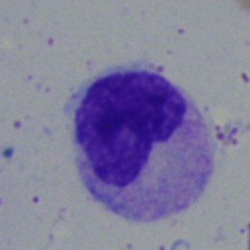 Impression — metamyelocyte.